40× oil immersion; image size 250×250; bone marrow aspirate smear: 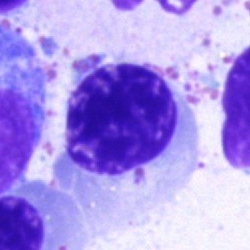 Cell = nucleated red blood cell.